Bone marrow aspirate smear · Pappenheim-stained — 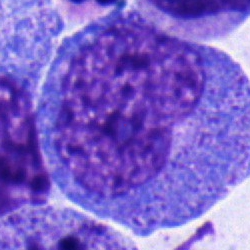A progranulocyte.